Peripheral blood film. Cell of interest centered in the field.
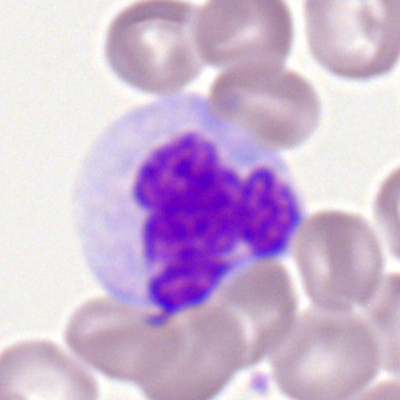

This is a monocyte.